40× oil immersion; bone marrow smear:
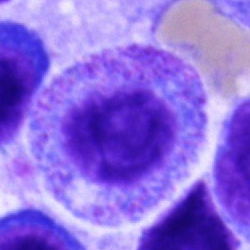{"cell_type": "promyelocyte", "lineage": "myeloid"}